Bone marrow aspirate smear — 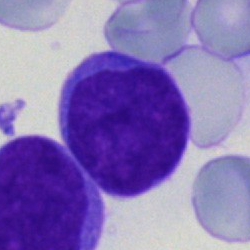 Q: What is the morphological classification of this cell?
A: Blast.